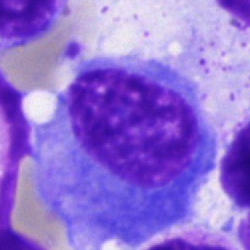Cell type: plasma cell.